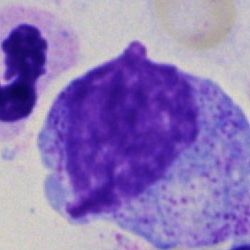 Classification = progranulocyte.